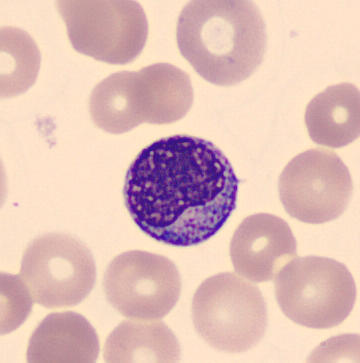
Acquisition: Peripheral blood film. Automated cell imaging (CellaVision DM96). Cropped around one cell. Morphological class: metamyelocyte.